Bone marrow smear:
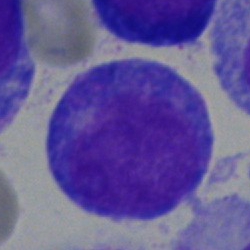 Q: What type of cell is this?
A: It is a blast.